Bone marrow aspirate smear. Cell of interest centered in the field
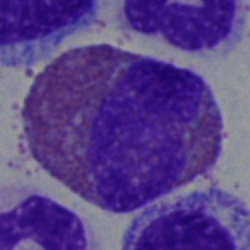The classification is eosinophil.